Bone marrow smear: 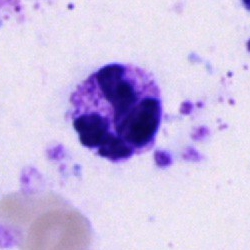
Morphology consistent with a neutrophil (segmented).